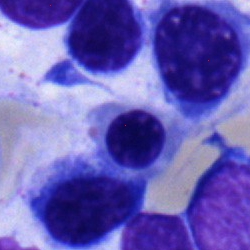 A nucleated red blood cell.